Bone marrow smear:
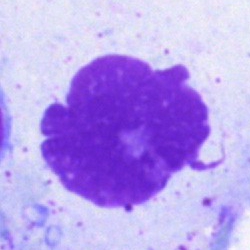 Impression — artifact.